Bone marrow smear; May-Grünwald-Giemsa/Pappenheim stain; 250×250 px: 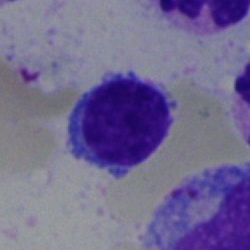

Morphology consistent with a lymphocyte.